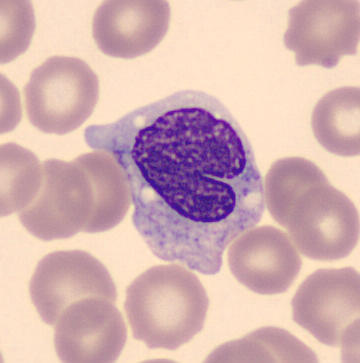 Specimen: peripheral blood smear.
Classification: monocyte.
Lineage: myeloid. Preparation: Cell of interest centered in the field.